Bone marrow smear. Cell of interest centered in the field: 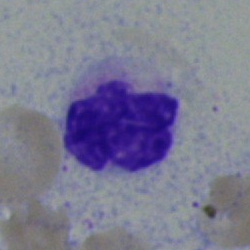 Segmented neutrophil.